250×250. Bone marrow smear
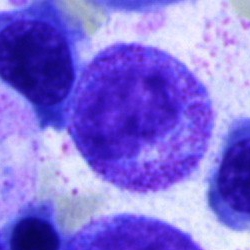
Showing a progranulocyte.